Field centered on one cell · bone marrow aspirate smear:
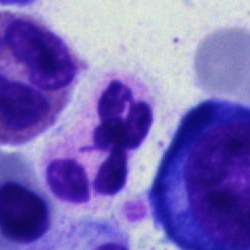Cell type = neutrophil (segmented).